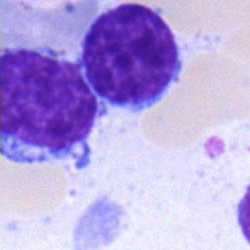Morphology consistent with a lymphocyte.